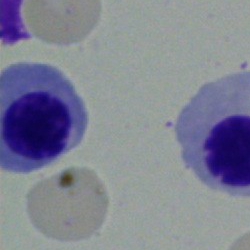
Q: What is shown here?
A: It is a nucleated red cell.